Bone marrow smear: 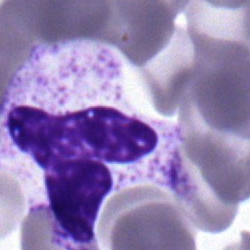

Polymorphonuclear neutrophil.